Bone marrow smear:
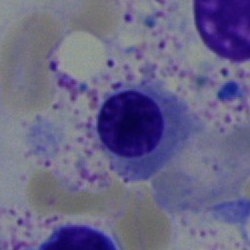

Q: What cell is this?
A: This is an erythroblast.